Peripheral blood smear:
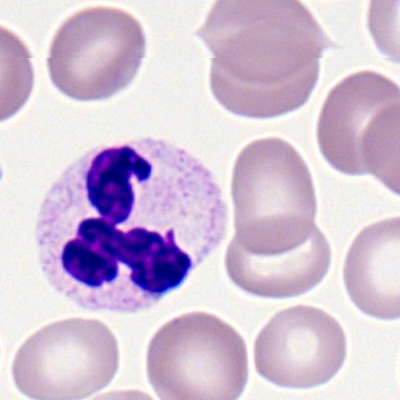

Specimen: peripheral blood smear.
Morphological class: neutrophil (segmented).
Lineage: myeloid.